Bone marrow aspirate smear · 250×250.
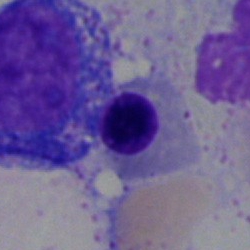{"cell_type": "nucleated red blood cell"}